40× objective, oil immersion; bone marrow aspirate smear:
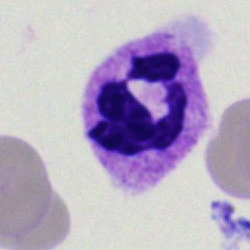

The classification is neutrophil (segmented).